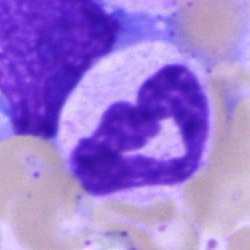 The classification is polymorphonuclear neutrophil.